Peripheral blood smear · 100× oil immersion, 14.14 px/µm · 400×400: 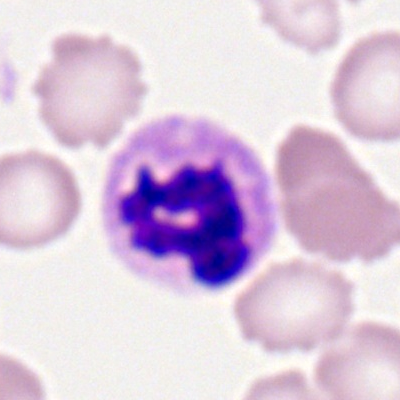 Impression → segmented neutrophil.